Bone marrow smear — 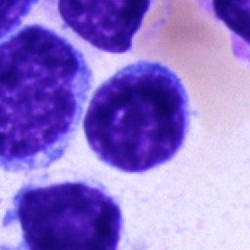 Cell at the center identified as a lymphocyte.